Romanowsky-stained. Peripheral blood smear — 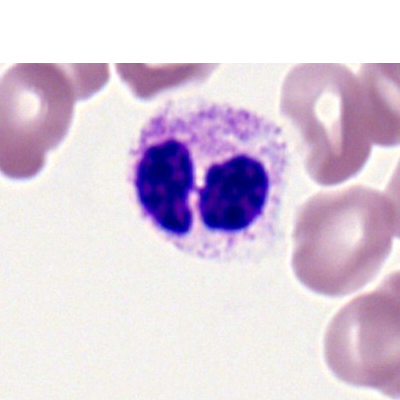Specimen: peripheral blood film.
Morphological class: neutrophil (segmented).
Lineage: myeloid.